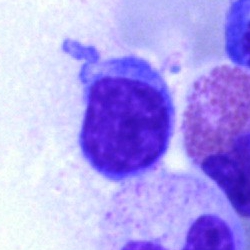
Cell = lymphocyte.